Romanowsky-stained; brightfield, 100× oil-immersion objective; peripheral blood film
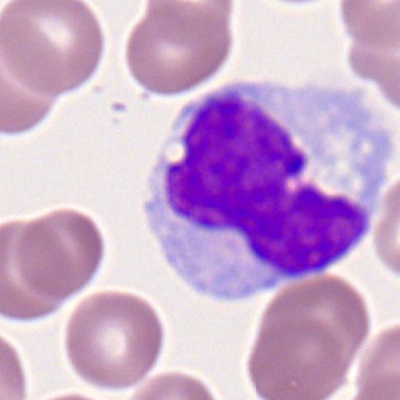
{"cell_type": "monocyte"}